Bone marrow smear
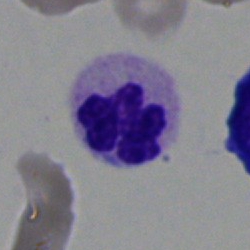The cell type is neutrophil (segmented).